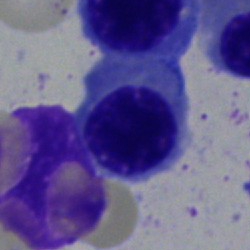Classification = erythroblast.